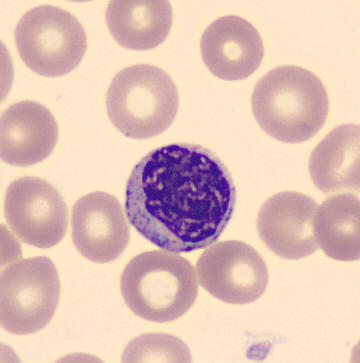 Myelocyte.